Bone marrow aspirate smear: 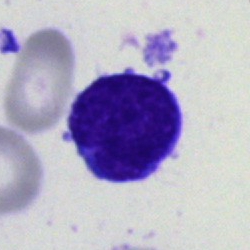{"cell_type": "blast cell"}